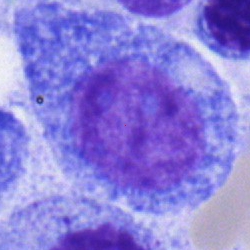
Cell at the center identified as a progranulocyte.